Bone marrow aspirate smear — 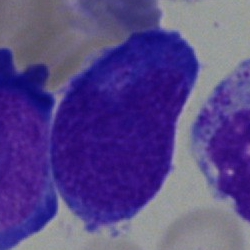Morphology → blast.